Bone marrow aspirate smear — 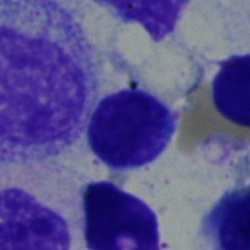 Specimen: bone marrow aspirate smear.
Cell type: lymphocyte.
Lineage: lymphoid.